Peripheral blood smear · Romanowsky-type stain — 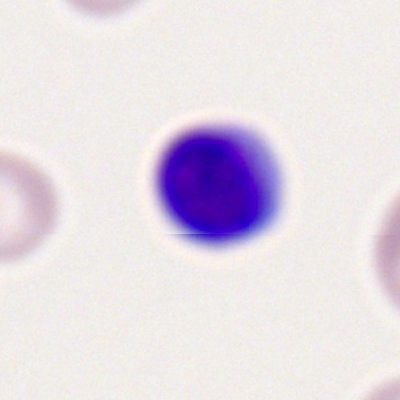 Cell type — lymphocyte.